Bone marrow aspirate smear; May-Grünwald-Giemsa stain; 40× objective, oil immersion
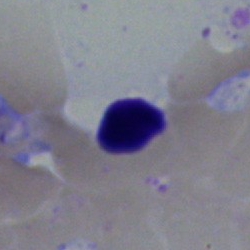

Morphological class = nucleated red cell.